Single-cell crop. Bone marrow smear. Brightfield microscopy, 40× oil immersion:
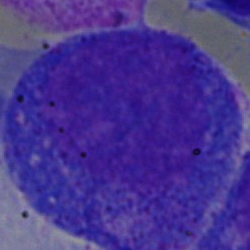

Specimen: bone marrow aspirate smear.
Cell: progranulocyte.
Lineage: myeloid.